Bone marrow aspirate smear.
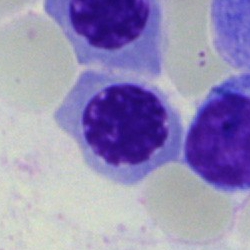

Specimen: bone marrow smear.
Classification: nucleated red blood cell.
Lineage: erythroid.